Field centered on one cell. Bone marrow smear
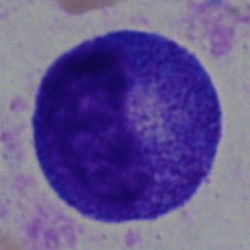

Morphology consistent with a progranulocyte.